Bone marrow smear.
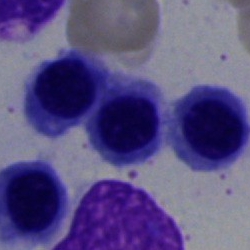Nucleated red blood cell.